Bone marrow aspirate smear; single-cell crop — 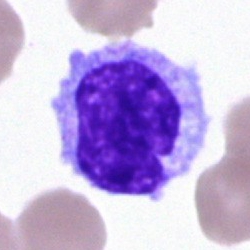

Morphology consistent with a monocyte.